Cropped around one cell. Bone marrow smear.
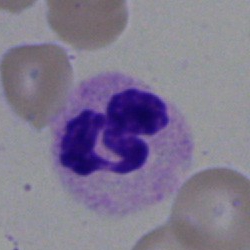The cell shown is a polymorphonuclear neutrophil.